Bone marrow aspirate smear
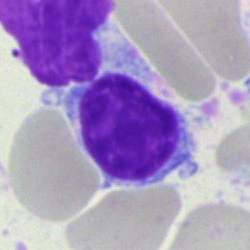 Q: What type of cell is this?
A: A lymphocyte.